Peripheral blood film:
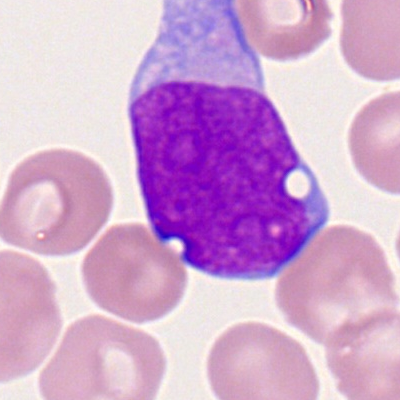Morphology consistent with a myeloid blast.